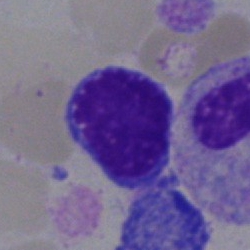

Q: What is the morphological classification of this cell?
A: This is a lymphocyte.